MGG-stained · bone marrow smear
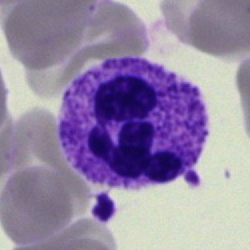 Morphological class = polymorphonuclear neutrophil.